Bone marrow aspirate smear. Cropped around one cell:
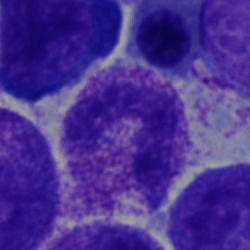 Q: What cell is this?
A: This is a neutrophil (segmented).